Bone marrow smear. Cropped around one cell:
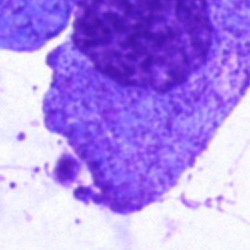Classification — promyelocyte.